Bone marrow aspirate smear:
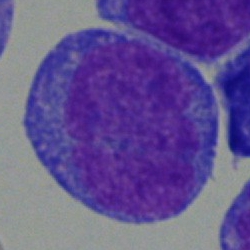 Promyelocyte.